Bone marrow smear:
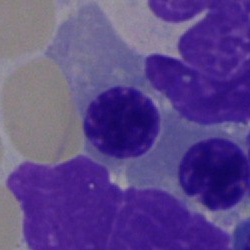
This is an erythroblast.